Brightfield, 40× oil-immersion objective. Bone marrow smear. 250×250:
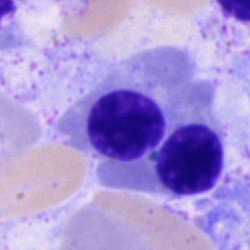 Morphology consistent with an erythroblast.